Bone marrow smear
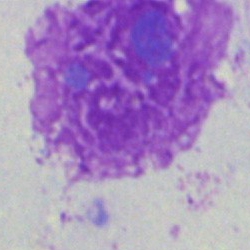

Cell type — artefact.